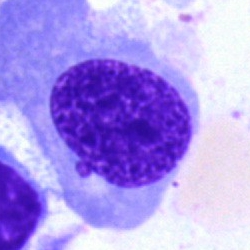 Specimen: bone marrow aspirate smear.
Classification: nucleated red blood cell.